Bone marrow aspirate smear:
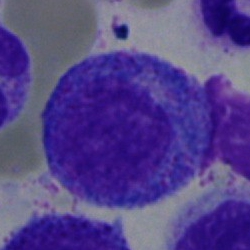 Morphology → progranulocyte.